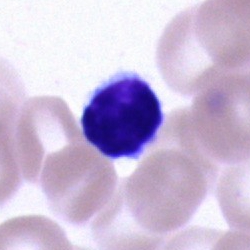
Morphology → lymphocyte.